Peripheral blood film:
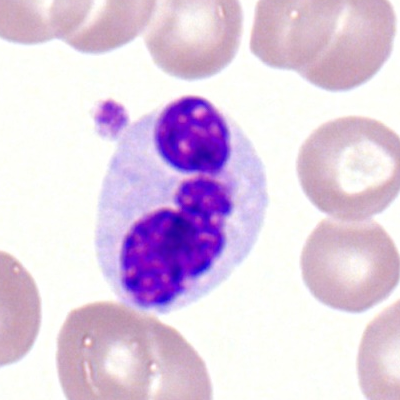The cell is segmented neutrophil.